Single-cell crop · bone marrow aspirate smear.
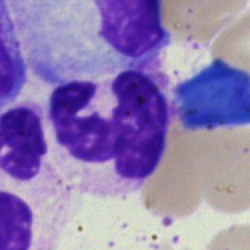
Impression → polymorphonuclear neutrophil.